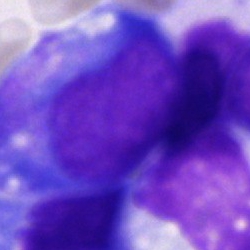

Morphology — unidentifiable cell.